250×250. Bone marrow aspirate smear
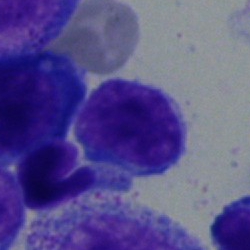
Specimen: bone marrow smear.
Classification: lymphocyte.